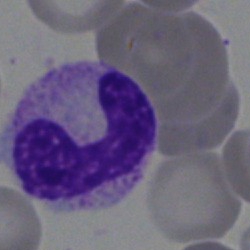
Morphology consistent with a band neutrophil.